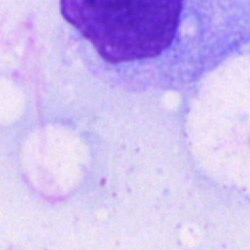The classification is artifact.